Bone marrow smear.
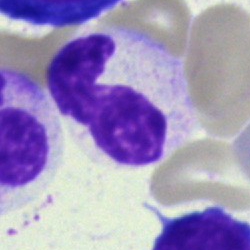

Cell: neutrophil (band).